Bone marrow aspirate smear.
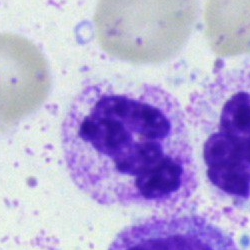 Morphology consistent with a neutrophil (segmented).